Image size 250×250; bone marrow smear:
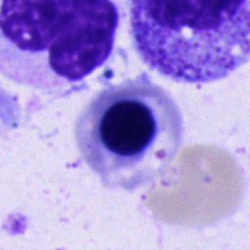

Cell at the center identified as a normoblast.